Bone marrow aspirate smear:
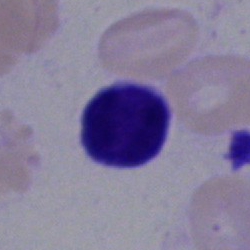 Cell at the center identified as a lymphocyte.